Bone marrow smear · May-Grünwald-Giemsa stain — 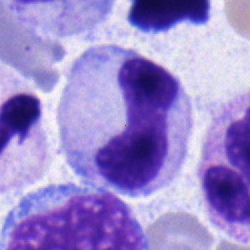 Q: Identify the cell.
A: It is a band-form neutrophil.